Bone marrow smear:
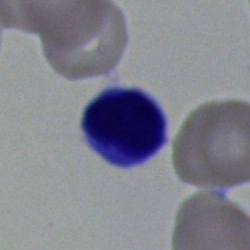 Specimen: bone marrow aspirate smear.
Cell type: lymphocyte.
Lineage: lymphoid.